250 by 250 pixels · bone marrow aspirate smear.
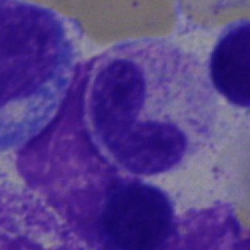 Cell = neutrophil (band).